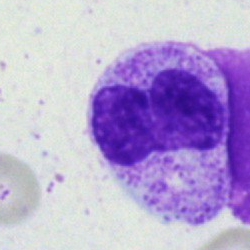 Bone marrow aspirate smear, cell at the center — metamyelocyte.